Bone marrow aspirate smear — 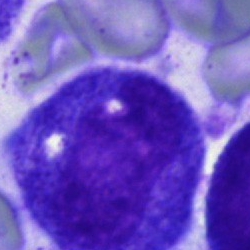
Q: What is the morphological classification of this cell?
A: It is a promyelocyte.